Single-cell crop; bone marrow smear; 40× oil immersion: 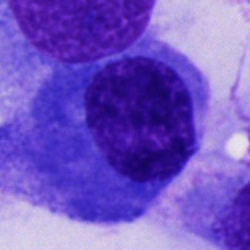

Q: What cell is this?
A: An other cell type.